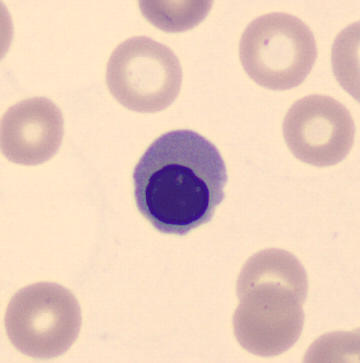

May-Grünwald-Giemsa-stained; peripheral blood film.
The morphological class is erythroblast.